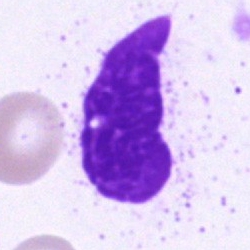 Showing an artefact.